Bone marrow aspirate smear.
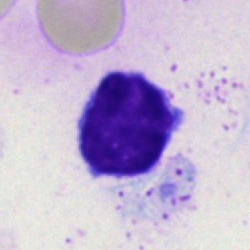
A lymphocyte.